May-Grünwald-Giemsa stain. Bone marrow aspirate smear:
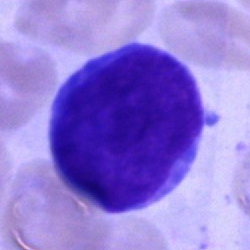

A blast.